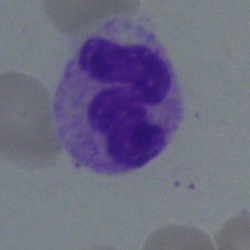 {"cell_type": "neutrophil (segmented)", "lineage": "myeloid"}